Bone marrow smear — 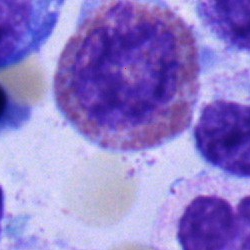
Eosinophilic granulocyte.